Bone marrow aspirate smear
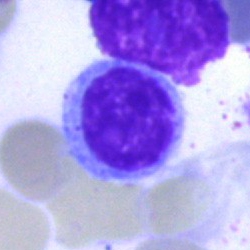
Cell at the center identified as a lymphocyte.